Cell of interest centered in the field. Bone marrow aspirate smear:
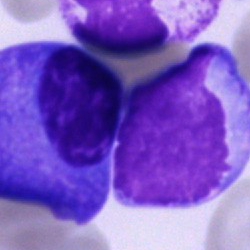Specimen: bone marrow aspirate smear.
Cell type: unidentifiable cell.